May-Grünwald-Giemsa/Pappenheim stain. Bone marrow aspirate smear.
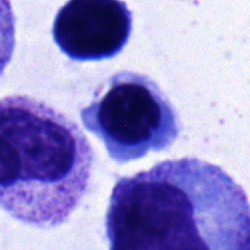 Specimen: bone marrow smear.
Classification: nucleated red cell.
Lineage: erythroid.